Bone marrow aspirate smear: 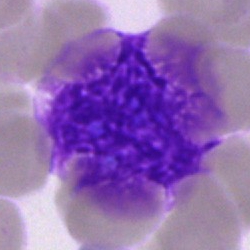 Showing an artifact.